MGG-stained; brightfield, 40× oil-immersion objective; bone marrow aspirate smear — 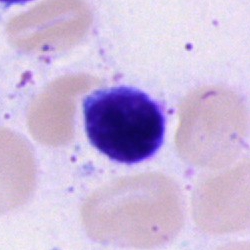
Q: Which cell type is shown here?
A: Lymphocyte.